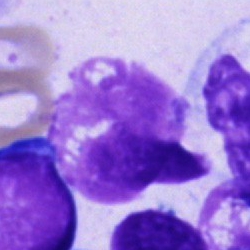 Artefact.